Bone marrow aspirate smear
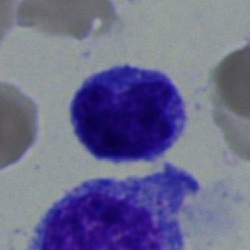
Q: Identify the cell.
A: It is a lymphocyte.